250×250 px. Bone marrow aspirate smear — 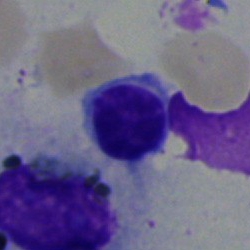A lymphocyte.